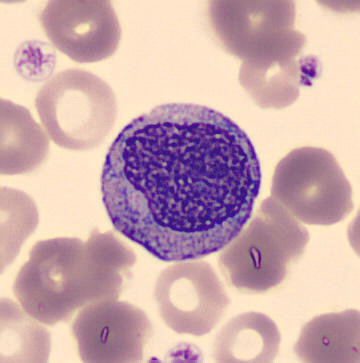 Showing a promyelocyte.
Peripheral blood smear.